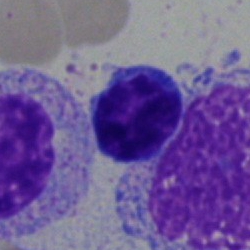
Cell: lymphocyte.